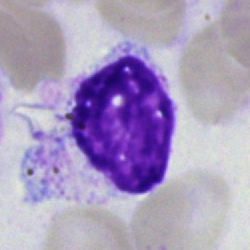

An artifact on a bone marrow smear.